Bone marrow smear — 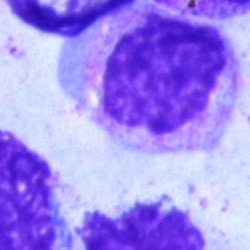

Morphological class = myelocyte.